100× objective, oil immersion. Peripheral blood smear: 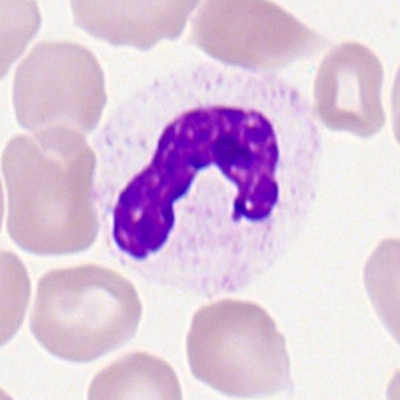

Cell — segmented neutrophil.